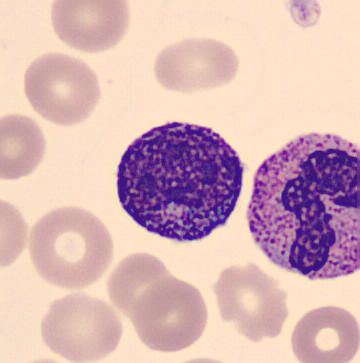 Cell = progranulocyte.
Image: Peripheral blood film.